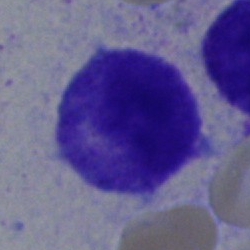
Morphological class — promyelocyte.